Bone marrow smear. Image size 250×250.
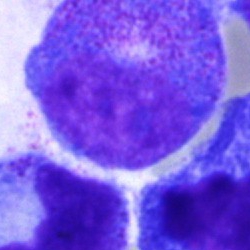

A promyelocyte.